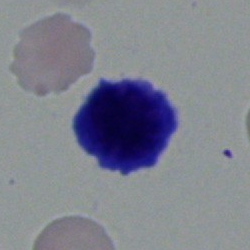
Classification — erythroblast.